Bone marrow aspirate smear; May-Grünwald-Giemsa/Pappenheim stain.
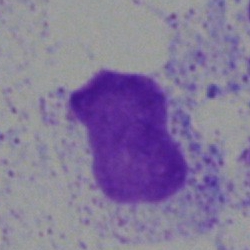

This is an artifact.